Bone marrow smear:
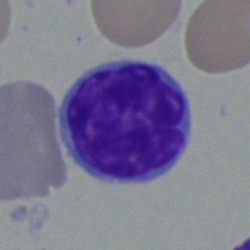Q: What type of cell is this?
A: A lymphocyte.